Bone marrow smear. Field centered on one cell.
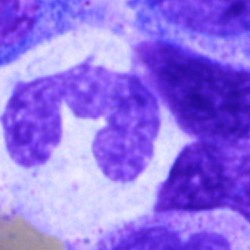Q: What is shown here?
A: This is a polymorphonuclear neutrophil.